Bone marrow smear.
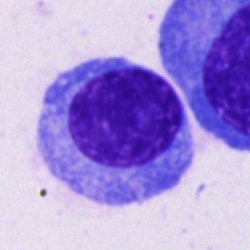 Plasma cell.